Bone marrow aspirate smear: 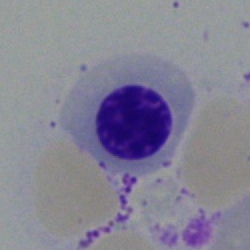
Morphology — normoblast.